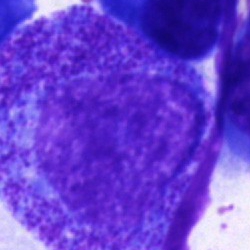Q: Which cell type is shown here?
A: Progranulocyte.